Bone marrow aspirate smear; cell of interest centered in the field.
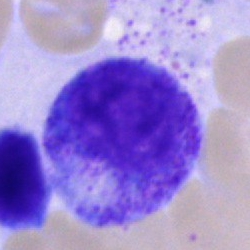

Morphology → progranulocyte.